Cell of interest centered in the field · bone marrow smear — 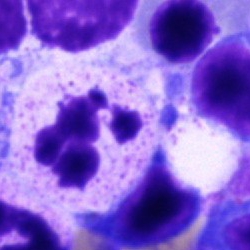Q: What is the morphological classification of this cell?
A: Neutrophil (segmented).